Bone marrow aspirate smear · cropped around one cell · May-Grünwald-Giemsa/Pappenheim stain: 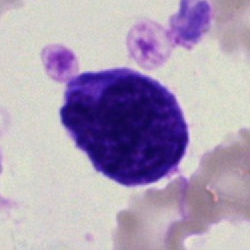{"cell_type": "blast"}